Bone marrow smear · single-cell crop
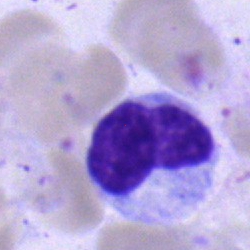
Q: What is the morphological classification of this cell?
A: This is a metamyelocyte.